Bone marrow aspirate smear: 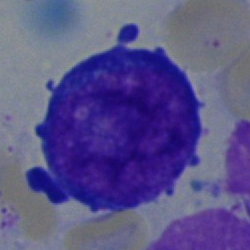

This is a pronormoblast.